40× oil immersion; field centered on one cell; bone marrow aspirate smear: 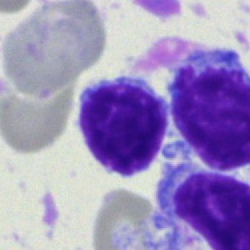 Specimen: bone marrow smear.
Morphological class: lymphocyte.
Lineage: lymphoid.